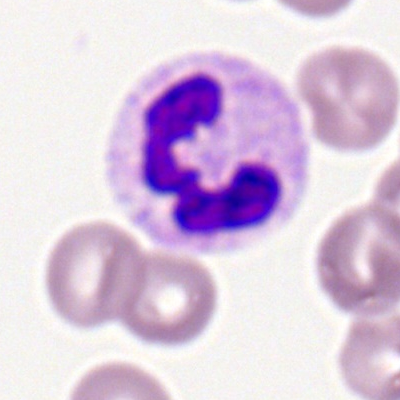 Q: Which cell type is shown here?
A: It is a neutrophil (segmented).